Bone marrow aspirate smear · field centered on one cell
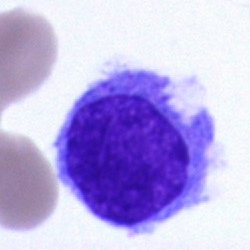 Cell type — blast.